Image size 400×400. Peripheral blood smear. Romanowsky stain:
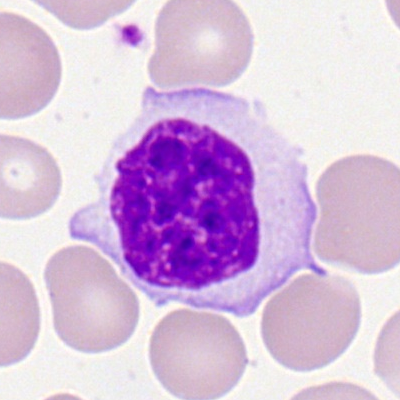

A lymphocyte.